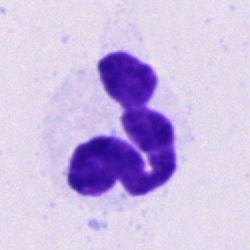 Morphological class — neutrophil (segmented).